Bone marrow smear: 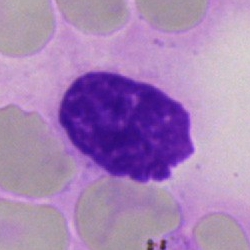
Q: What is shown here?
A: Artefact.